Bone marrow aspirate smear; brightfield microscopy, 40× oil immersion; Pappenheim-stained: 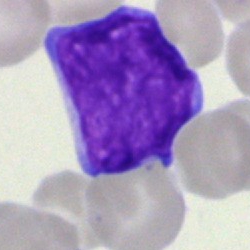
Classification: blast.